Bone marrow smear: 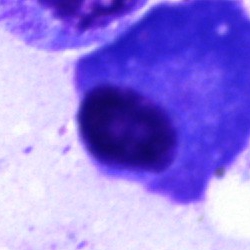

This is a plasmacyte.